Bone marrow aspirate smear:
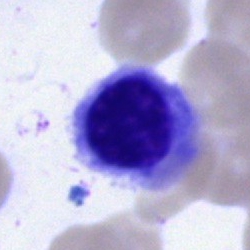 Q: What is shown here?
A: Nucleated red cell.